Peripheral blood smear; 400 by 400 pixels: 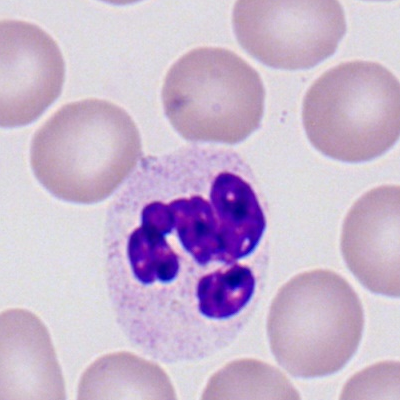

Specimen: peripheral blood film.
Cell: polymorphonuclear neutrophil.
Lineage: myeloid.